Bone marrow aspirate smear:
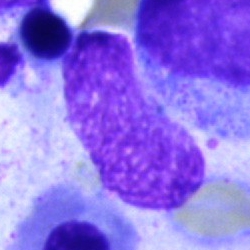

Specimen: bone marrow aspirate smear.
Classification: artefact.